Bone marrow aspirate smear. MGG-stained — 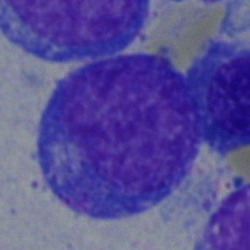Morphology consistent with a blast.